Single-cell crop. Bone marrow aspirate smear
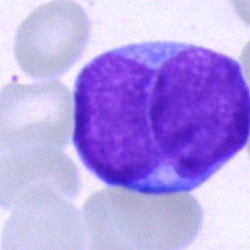 Classification = blast.